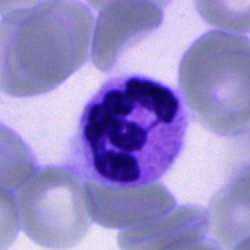
The cell is neutrophil (segmented).